Cropped around one cell · bone marrow aspirate smear:
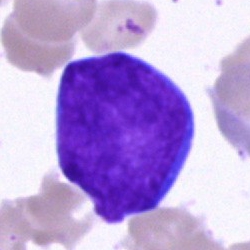 Cell at the center identified as a blast.